Bone marrow smear
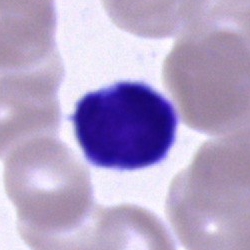
This is a lymphocyte.